Bone marrow aspirate smear — 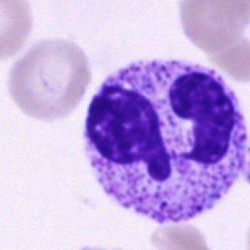

Morphological class — neutrophil (segmented).